Bone marrow smear — 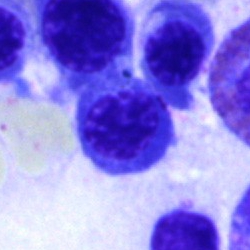
Showing a normoblast.